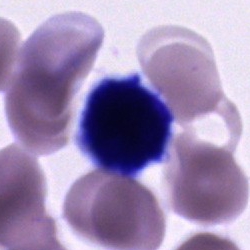 Bone marrow smear showing an unidentifiable cell.